Field centered on one cell · bone marrow smear — 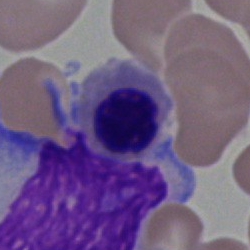Morphological class — normoblast.